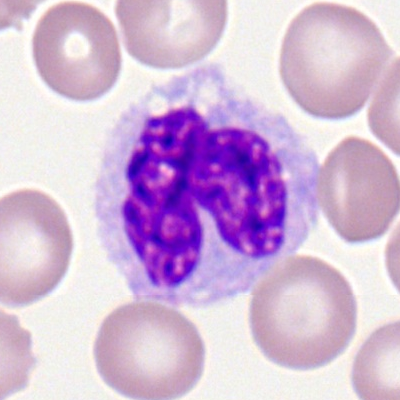Morphology — monocyte.